Bone marrow smear
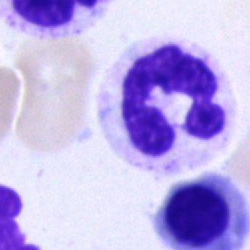
Morphological class — neutrophil (segmented).